250 by 250 pixels. Bone marrow smear. 40× oil immersion
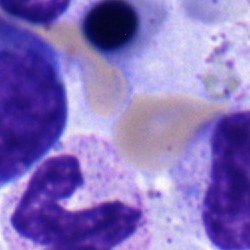

Classification — normoblast.